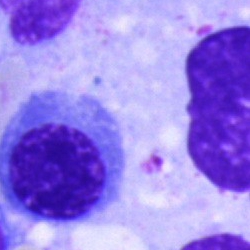
Bone marrow aspirate smear, cell at the center — normoblast.